Bone marrow aspirate smear
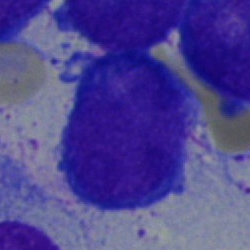
Q: Identify the cell.
A: This is a blast.